40× oil immersion · bone marrow smear — 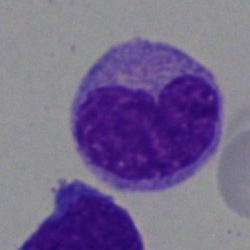 The cell is monocyte.